Bone marrow smear:
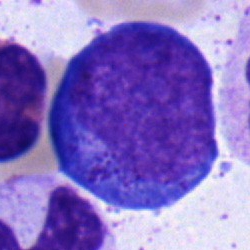Q: What type of cell is this?
A: A pronormoblast.